Bone marrow aspirate smear — 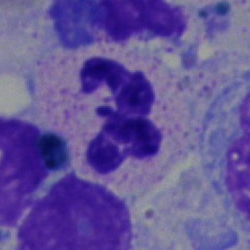{"cell_type": "neutrophil (segmented)", "lineage": "myeloid"}